Bone marrow smear · 40× oil immersion · cropped around one cell — 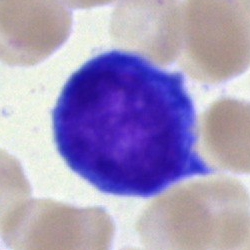
A blast.